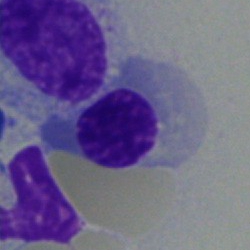
Q: What cell is this?
A: It is a normoblast.